Bone marrow aspirate smear
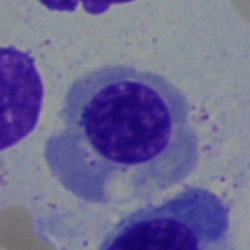

Morphology → nucleated red cell.